Bone marrow aspirate smear
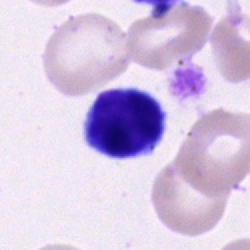 Classification — lymphocyte.